Peripheral blood film.
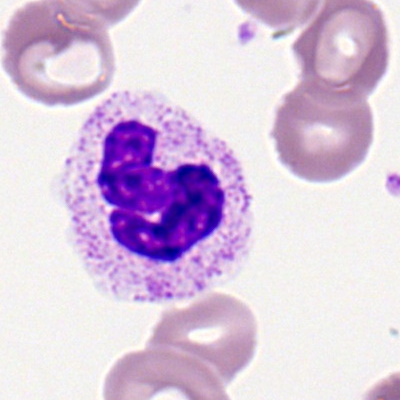

A polymorphonuclear neutrophil.